Pappenheim-stained. Bone marrow smear. Single-cell crop
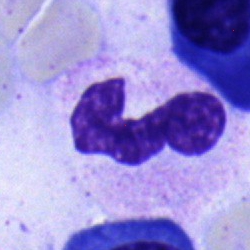
Specimen: bone marrow aspirate smear.
Classification: band neutrophil.
Lineage: myeloid.